100× objective, oil immersion · 400 by 400 pixels · peripheral blood film:
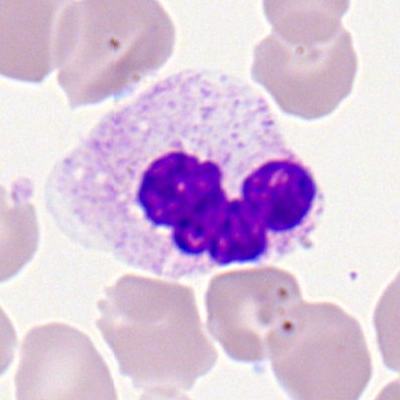

Cell at the center identified as a neutrophil (segmented).